Bone marrow aspirate smear:
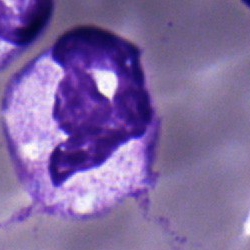

Morphology consistent with a polymorphonuclear neutrophil.